Bone marrow aspirate smear.
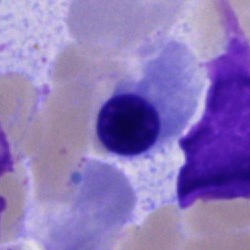Q: What is the morphological classification of this cell?
A: It is a nucleated red cell.